400×400 px; Romanowsky-type stain; peripheral blood film
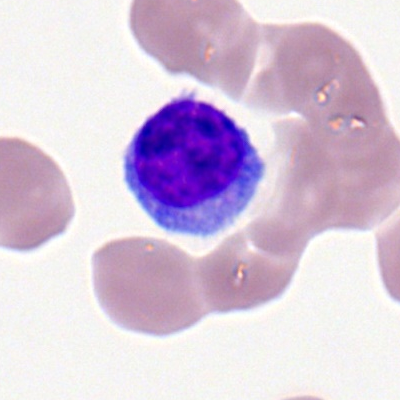
Impression → lymphocyte.